40× oil immersion · MGG-stained · bone marrow smear.
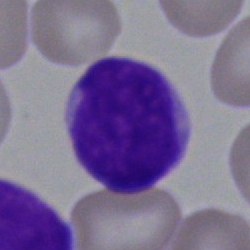Specimen: bone marrow smear.
Cell type: blast cell.